Bone marrow aspirate smear — 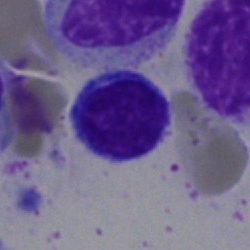
The cell shown is a lymphocyte.